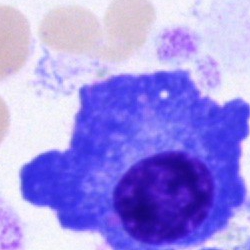

Q: What is the morphological classification of this cell?
A: Plasmacyte.